250×250 · bone marrow aspirate smear
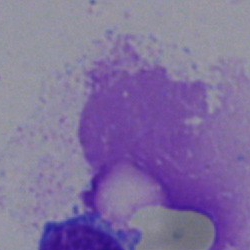Morphological class — artifact.